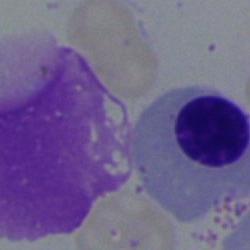
Showing a nucleated red blood cell.